Bone marrow smear: 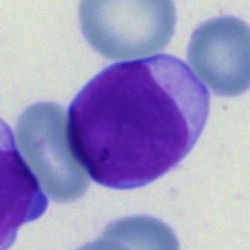Q: What is the morphological classification of this cell?
A: Lymphocyte.